Cropped around one cell; image size 250×250; bone marrow smear
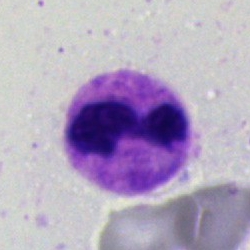

Q: Identify the cell.
A: This is a neutrophil (segmented).